Field centered on one cell. Bone marrow aspirate smear:
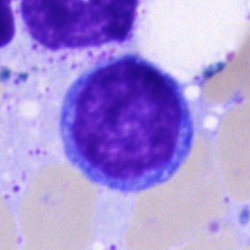

{"cell_type": "lymphocyte"}